Peripheral blood film.
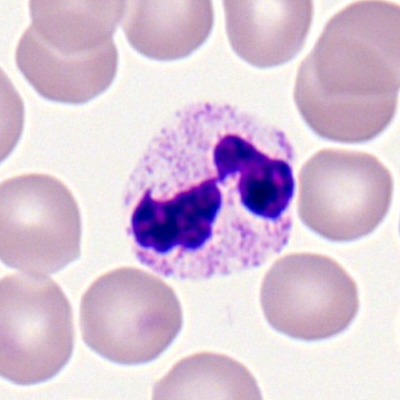

Specimen: peripheral blood film.
Classification: polymorphonuclear neutrophil.
Lineage: myeloid.